Bone marrow aspirate smear
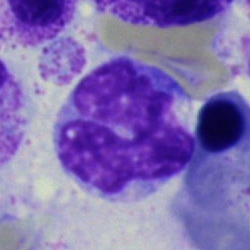
Impression → monocyte.